Bone marrow aspirate smear · image size 250×250 · cell of interest centered in the field — 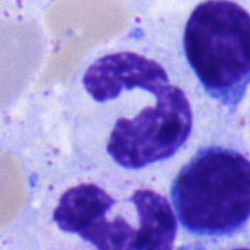 Showing a segmented neutrophil.